Bone marrow aspirate smear.
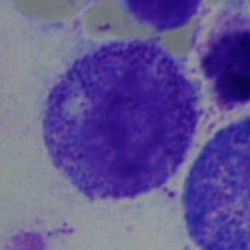
The cell shown is a myelocyte.